Cell of interest centered in the field · bone marrow smear.
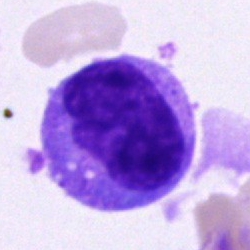Showing a monocyte.